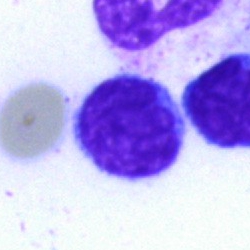 Morphological class = lymphocyte.